Bone marrow smear:
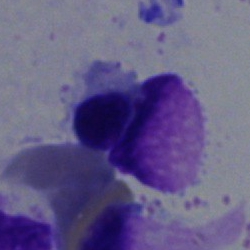

{"cell_type": "artifact"}